Image size 250×250. 40× oil immersion. Bone marrow smear
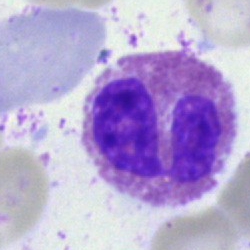
Q: What is the morphological classification of this cell?
A: Eosinophilic granulocyte.